Bone marrow smear: 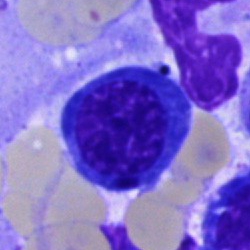 Specimen: bone marrow smear.
Cell type: nucleated red cell.